Cell of interest centered in the field. Bone marrow aspirate smear — 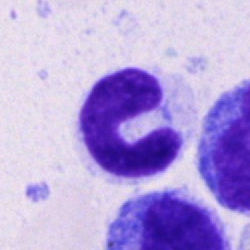
The cell type is stab cell.